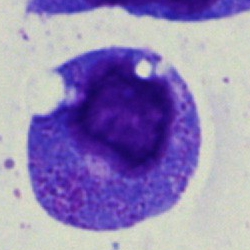

Morphology consistent with a proerythroblast.